Cell of interest centered in the field. Bone marrow smear. May-Grünwald-Giemsa/Pappenheim stain
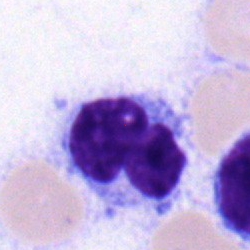

Classification = lymphocyte.